Bone marrow smear — 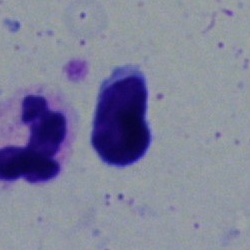 Cell at the center identified as a lymphocyte.